Bone marrow smear
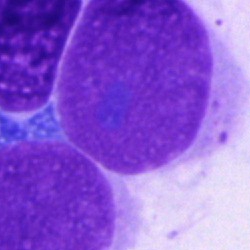Specimen: bone marrow aspirate smear.
Morphological class: artefact.